Bone marrow aspirate smear:
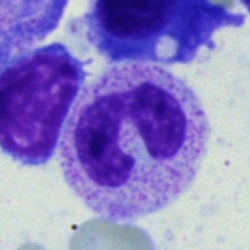 Cell type = segmented neutrophil.